Image size 250×250; bone marrow aspirate smear:
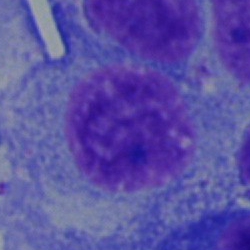 The cell is plasmacyte.